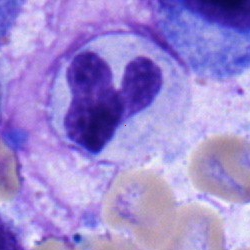
Cell type = segmented neutrophil.